Bone marrow smear:
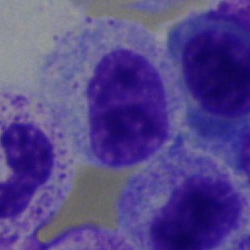 Specimen: bone marrow smear.
Cell: myelocyte.